May-Grünwald-Giemsa stain · bone marrow aspirate smear.
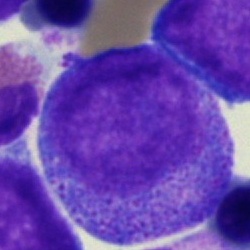 A promyelocyte.